250×250; bone marrow smear; brightfield microscopy, 40× oil immersion
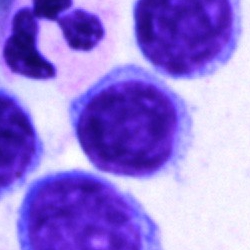
Q: Identify the cell.
A: It is a lymphocyte.